Bone marrow aspirate smear; cropped around one cell; 40× oil immersion.
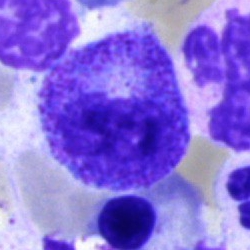
The cell shown is a metamyelocyte.